Cell of interest centered in the field; bone marrow smear
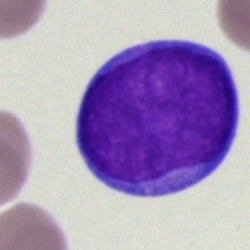 Q: What is shown here?
A: It is a blast.